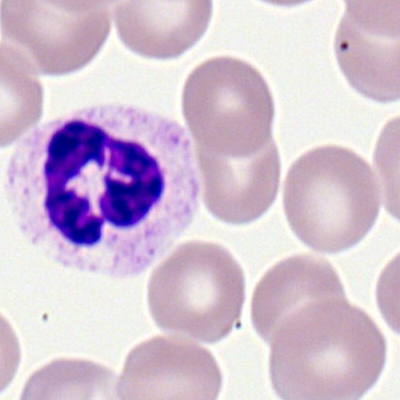
Single-cell crop from a peripheral blood smear: polymorphonuclear neutrophil.